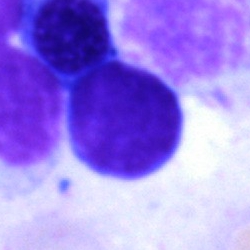

Morphology consistent with a lymphocyte.